Bone marrow aspirate smear — 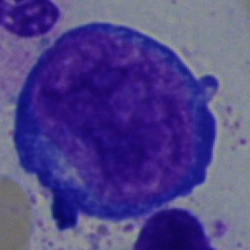Q: Identify the cell.
A: This is a pronormoblast.